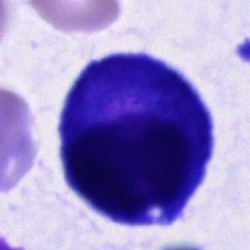
Showing a plasmacyte.